Cropped around one cell; bone marrow smear
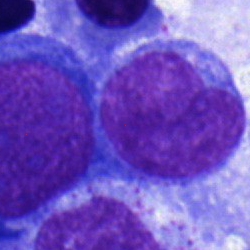
This is a blast cell.